Brightfield microscopy, 40× oil immersion. Bone marrow aspirate smear. Cropped around one cell:
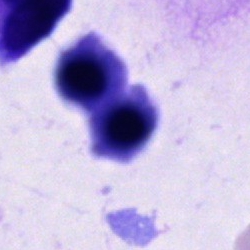 Q: What is the morphological classification of this cell?
A: This is an unidentifiable cell.